250×250; bone marrow smear; MGG-stained.
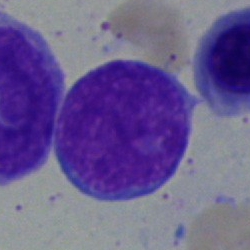Specimen: bone marrow aspirate smear.
Cell type: blast cell.